Image size 250×250; bone marrow smear: 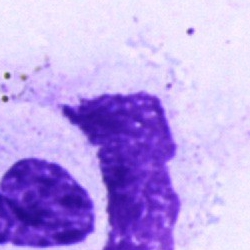

{"cell_type": "artifact"}